Single-cell crop; bone marrow smear — 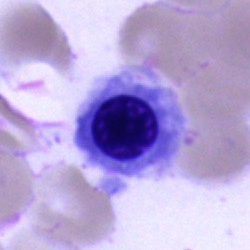

A normoblast.